Brightfield microscopy, 40× oil immersion. Bone marrow aspirate smear: 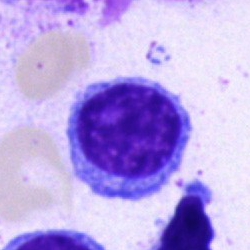 The classification is lymphocyte.